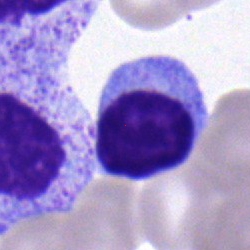Classification — lymphocyte.